Bone marrow aspirate smear. 40× objective, oil immersion
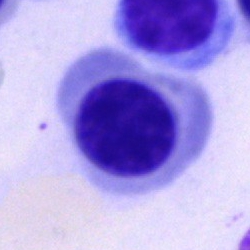 Morphological class: erythroblast.